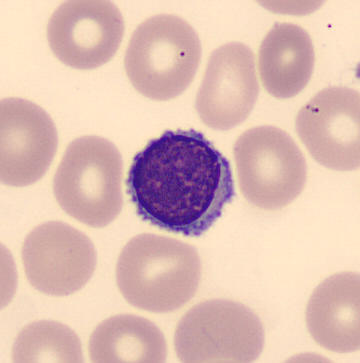
Acquisition: 360 by 363 pixels. Specimen: peripheral blood smear.
Cell type: lymphocyte.
Lineage: lymphoid.